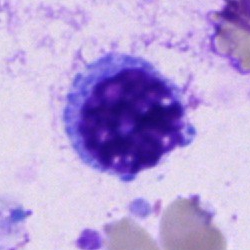
An erythroblast.